Bone marrow smear; Pappenheim-stained:
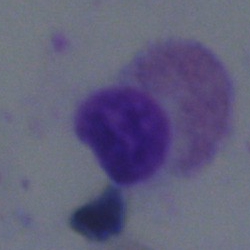

Eosinophil.